Bone marrow aspirate smear; 250×250; brightfield, 40× oil-immersion objective: 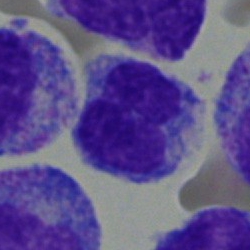The cell is monocyte.